Bone marrow aspirate smear.
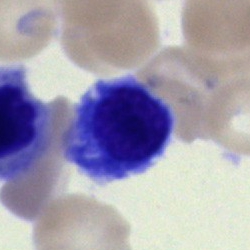

Impression — nucleated red cell.